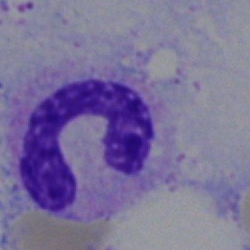

A polymorphonuclear neutrophil.